40× oil immersion · bone marrow aspirate smear:
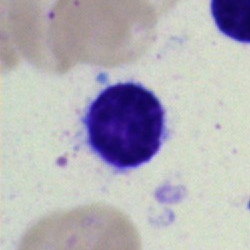 Q: Identify the cell.
A: A lymphocyte.